Bone marrow aspirate smear:
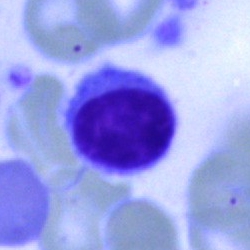Q: What type of cell is this?
A: Lymphocyte.